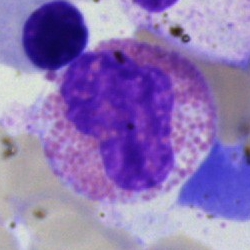 Q: What cell is this?
A: This is an eosinophil.